Bone marrow smear · 250×250.
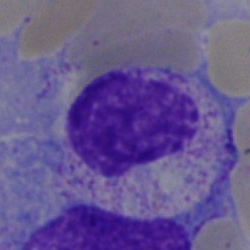 Cell at the center identified as a myelocyte.